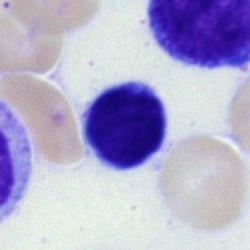Impression — lymphocyte.